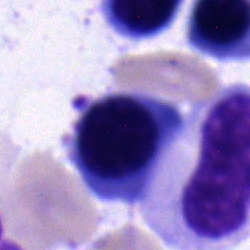

Q: What type of cell is this?
A: Erythroblast.